250×250; bone marrow smear — 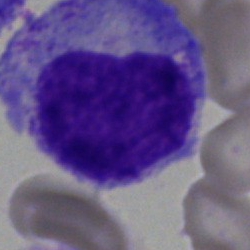 Showing a promyelocyte.